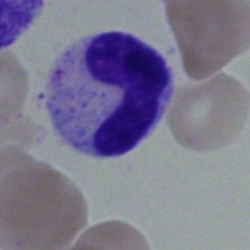 Classification: band-form neutrophil.